Bone marrow smear — 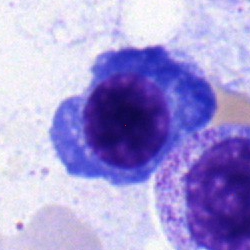 Plasma cell.